Peripheral blood smear.
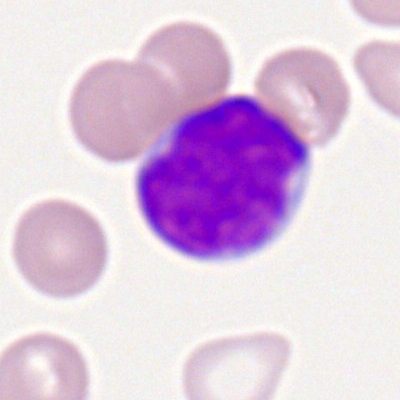 This is a myeloblast.